Bone marrow smear
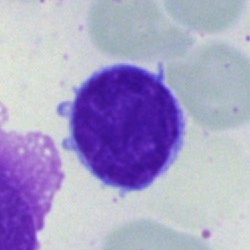

Specimen: bone marrow smear.
Morphological class: lymphocyte.